Bone marrow smear.
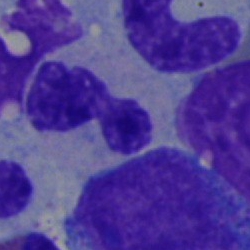
Segmented neutrophil.